Bone marrow smear. May-Grünwald-Giemsa/Pappenheim stain:
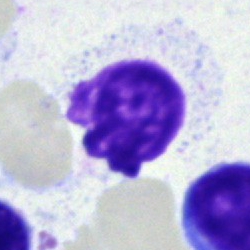 This is an unidentifiable cell.